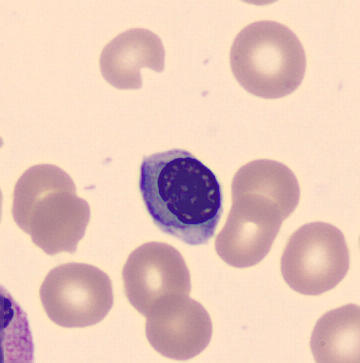Q: What cell is this?
A: This is a normoblast. Image: MGG stain; automated cell imaging (CellaVision DM96); peripheral blood smear.